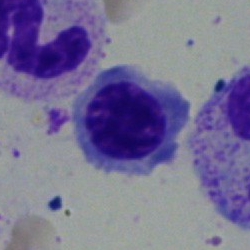

Q: What cell is this?
A: This is an erythroblast.